Bone marrow smear
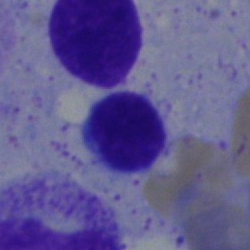
Morphological class — lymphocyte.